Bone marrow aspirate smear:
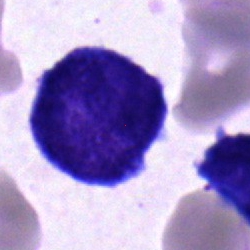 A blast.